Bone marrow smear · cropped around one cell — 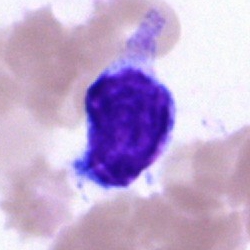
Classification: artifact.